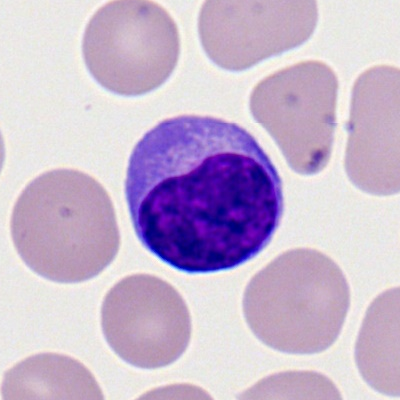

{"cell_type": "typical lymphocyte", "lineage": "lymphoid"}